250 by 250 pixels · field centered on one cell · bone marrow smear
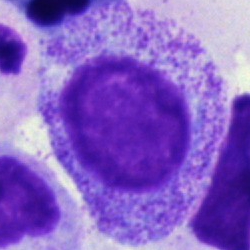Showing a myelocyte.